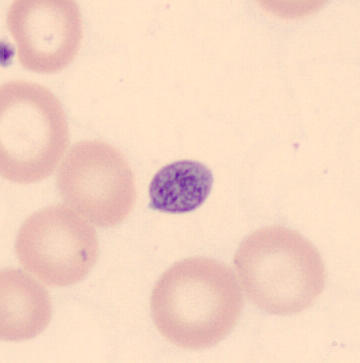

Cell type: platelet.